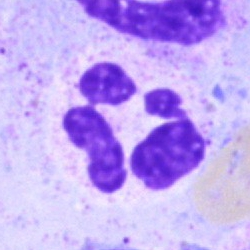
{"cell_type": "polymorphonuclear neutrophil"}